May-Grünwald-Giemsa/Pappenheim stain. Bone marrow smear:
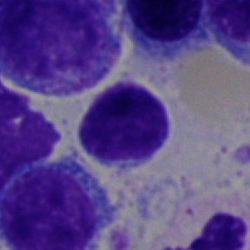
Morphological class — lymphocyte.